Peripheral blood smear — 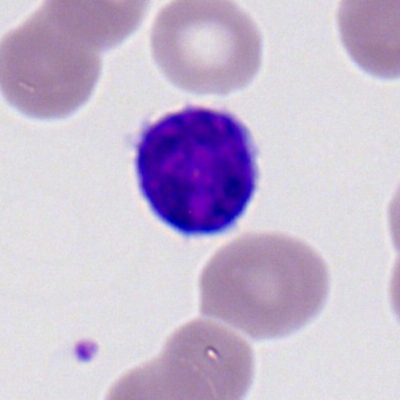
Cell type — typical lymphocyte.